Bone marrow smear
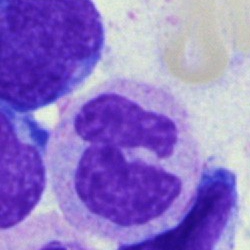

Morphology consistent with a segmented neutrophil.